Bone marrow aspirate smear — 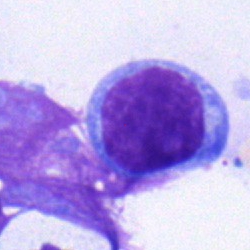Cell at the center identified as a lymphocyte.